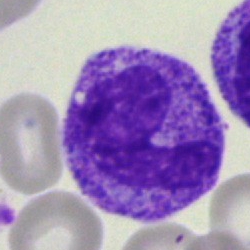
Classification = band neutrophil.